Bone marrow smear
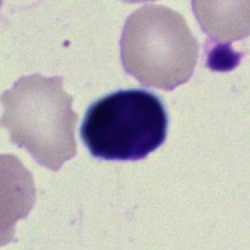{"cell_type": "lymphocyte"}